Bone marrow aspirate smear
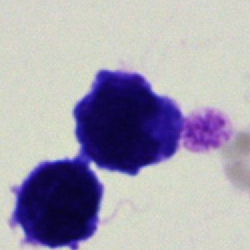 Cell at the center identified as an artefact.